Bone marrow aspirate smear; MGG-stained:
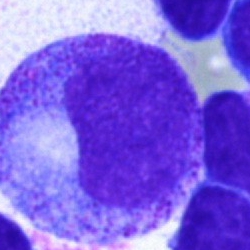
{"cell_type": "promyelocyte", "lineage": "myeloid"}